Bone marrow aspirate smear
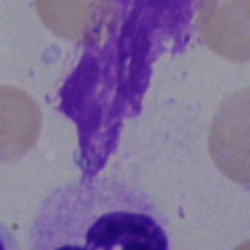

Q: What is shown here?
A: This is an artefact.